Bone marrow aspirate smear
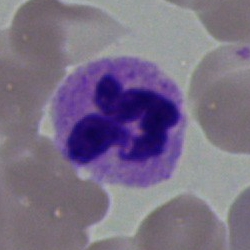

The cell is segmented neutrophil.